Bone marrow aspirate smear · single-cell crop.
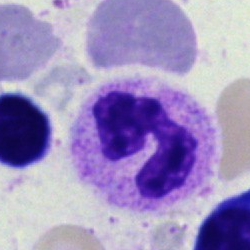

Classification: segmented neutrophil.